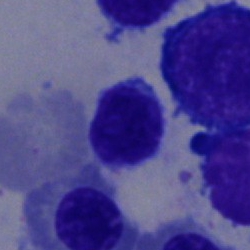Showing a lymphocyte.